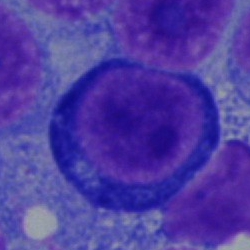 Morphology — pronormoblast.